Peripheral blood film
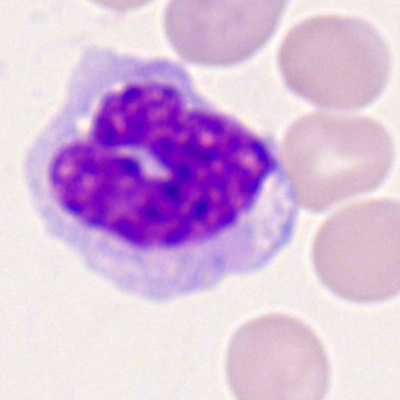
Q: What type of cell is this?
A: It is a monocyte.